MGG-stained. Bone marrow smear:
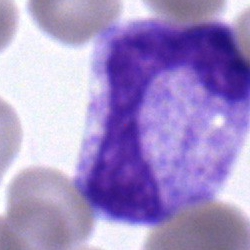A band-form neutrophil.